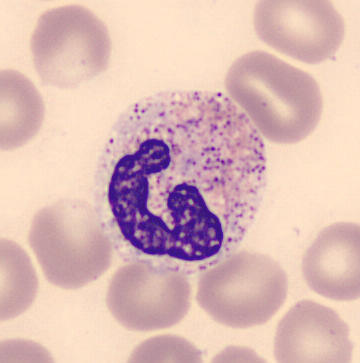
Peripheral blood smear. Band-form neutrophil.